250×250 px; bone marrow smear: 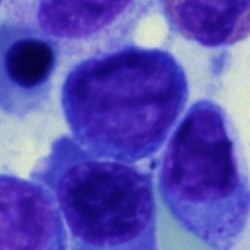 Q: What is shown here?
A: It is a lymphocyte.